Bone marrow aspirate smear: 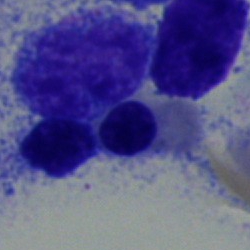 Specimen: bone marrow smear.
Cell: erythroblast.
Lineage: erythroid.